Brightfield microscopy, 40× oil immersion; bone marrow smear; May-Grünwald-Giemsa/Pappenheim stain
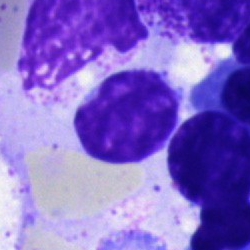

Impression → lymphocyte.